Bone marrow aspirate smear. May-Grünwald-Giemsa/Pappenheim stain — 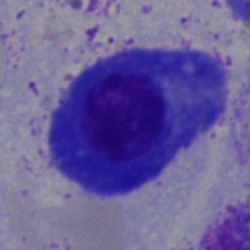

Morphology consistent with a plasma cell.